Bone marrow smear — 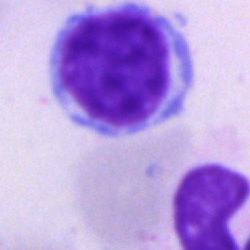 The morphological class is lymphocyte.